Bone marrow aspirate smear.
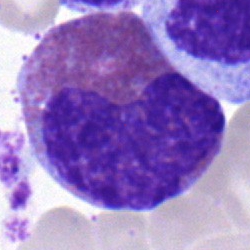 Classification — eosinophilic granulocyte.